Bone marrow aspirate smear: 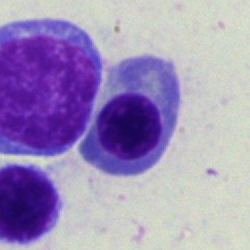Impression → nucleated red blood cell.